Bone marrow aspirate smear. MGG-stained. Single-cell crop.
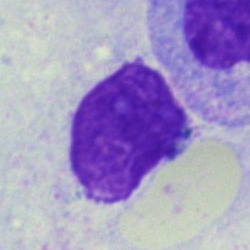Showing an artefact.